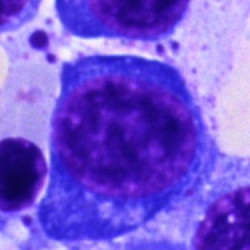Q: What is shown here?
A: An erythroblast.